Peripheral blood smear · Romanowsky-stained: 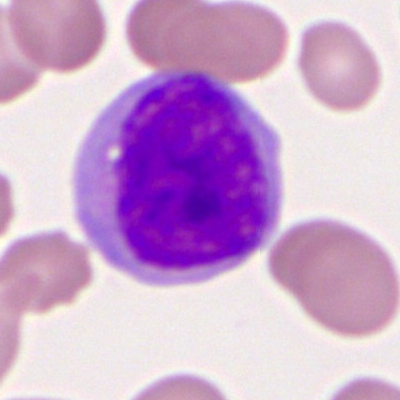

Q: Identify the cell.
A: Myeloid blast.